Bone marrow aspirate smear: 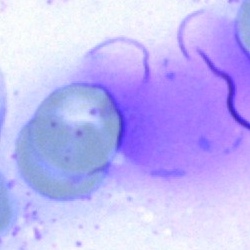

Q: What is shown here?
A: An artefact.